250 by 250 pixels; bone marrow smear.
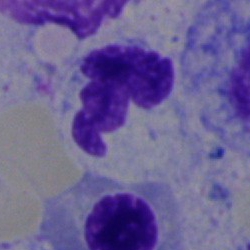
Morphology consistent with a neutrophil (segmented).